Bone marrow smear: 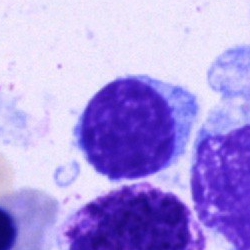

Cell — lymphocyte.